Bone marrow smear · brightfield microscopy, 40× oil immersion · single-cell crop
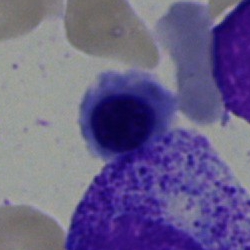Cell type = normoblast.